Bone marrow aspirate smear:
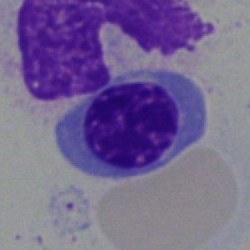 Specimen: bone marrow aspirate smear.
Classification: nucleated red cell.